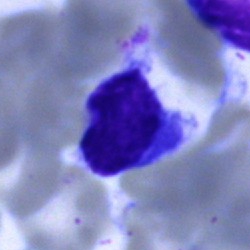 {"cell_type": "lymphocyte", "lineage": "lymphoid"}